250 by 250 pixels; bone marrow smear; cropped around one cell.
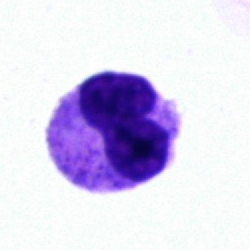
{"cell_type": "neutrophil (band)", "lineage": "myeloid"}